Bone marrow smear
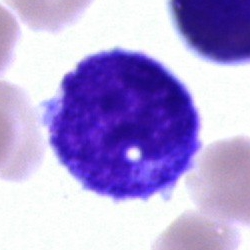

Promyelocyte.